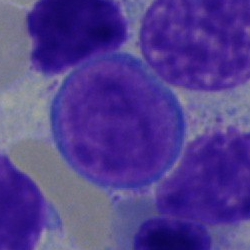
Q: What is the morphological classification of this cell?
A: A lymphocyte.